Bone marrow smear; 40× oil immersion.
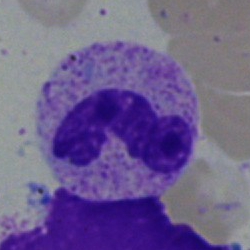 Specimen: bone marrow smear.
Cell: band-form neutrophil.
Lineage: myeloid.